Bone marrow smear — 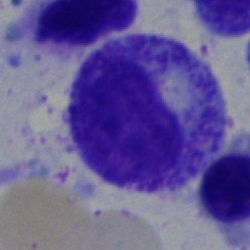
A myelocyte.